Bone marrow smear
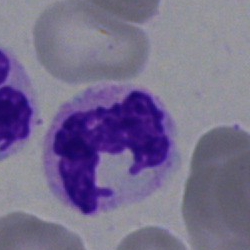
The morphological class is neutrophil (segmented).